Bone marrow aspirate smear: 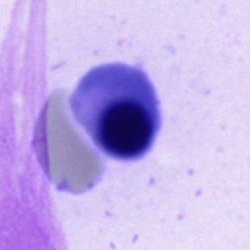

Cell: normoblast.